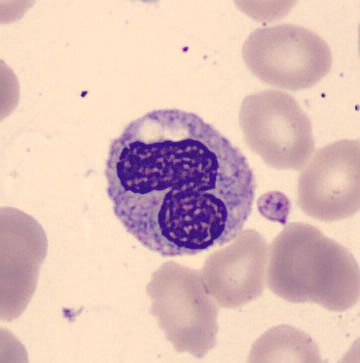Image: Peripheral blood smear.
Morphological class = monocyte.